Bone marrow smear.
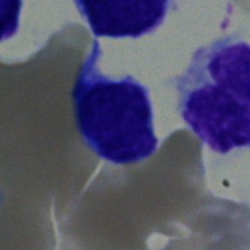 Classification — lymphocyte.